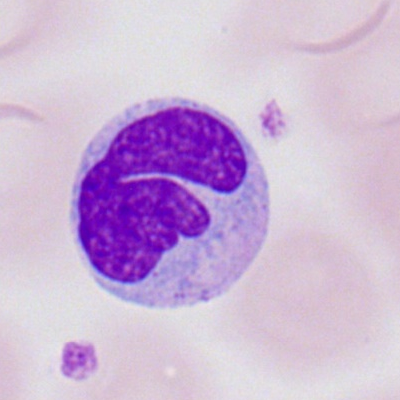Classification — monocyte.